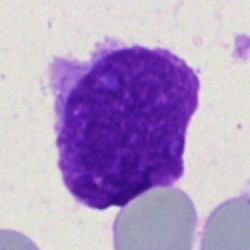

Specimen: bone marrow aspirate smear.
Cell type: artifact.